Bone marrow aspirate smear · single-cell crop:
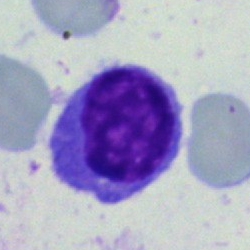

Specimen: bone marrow smear.
Morphological class: lymphocyte.
Lineage: lymphoid.